May-Grünwald-Giemsa stain; bone marrow smear; 40× oil immersion — 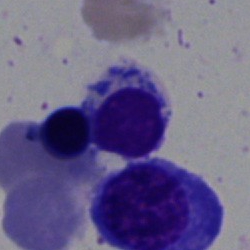 The classification is artifact.